Peripheral blood film · 100× objective, oil immersion · 400×400: 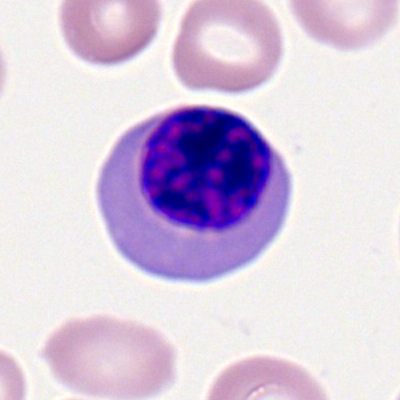 This is a nucleated red blood cell.